Pappenheim-stained; image size 250×250; bone marrow aspirate smear — 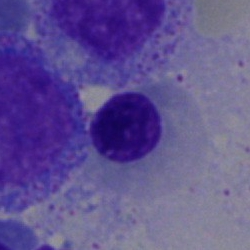

Specimen: bone marrow aspirate smear.
Cell: normoblast.
Lineage: erythroid.